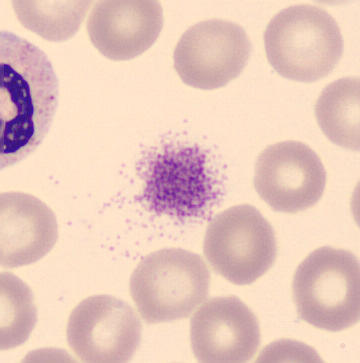 Cell type = thrombocyte.